Brightfield microscopy, 40× oil immersion; bone marrow aspirate smear
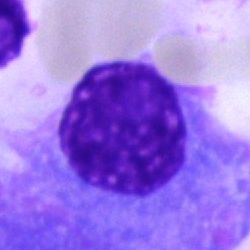
Morphology consistent with a plasmacyte.